Bone marrow smear. 250×250: 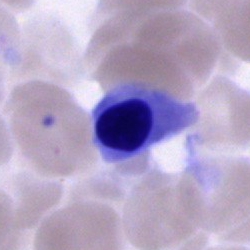Morphological class — nucleated red cell.